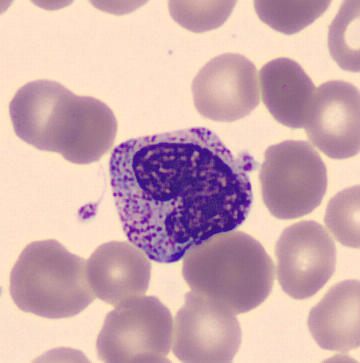

The cell is metamyelocyte.

Preparation: Peripheral blood film; imaged on a CellaVision DM96 analyser; MGG stain.